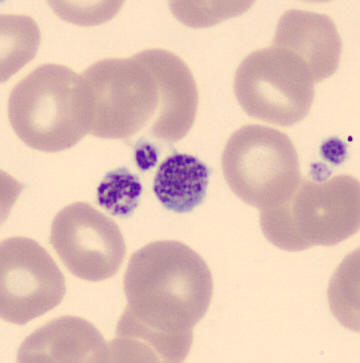
Identified as a platelet (thrombocyte).